Bone marrow smear:
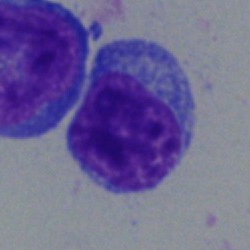
Morphological class: lymphocyte.